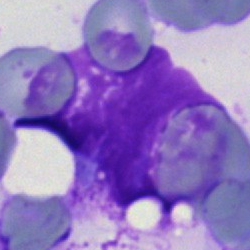
Classification: artefact.